May-Grünwald-Giemsa/Pappenheim stain · bone marrow smear · single-cell crop
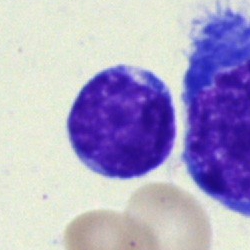Q: What is the morphological classification of this cell?
A: Lymphocyte.